Bone marrow smear. 250×250 px.
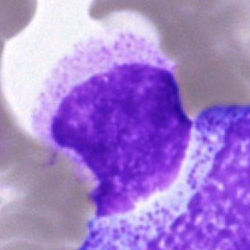Morphological class = artifact.